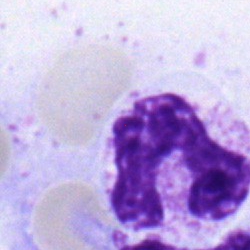

Band-form neutrophil.